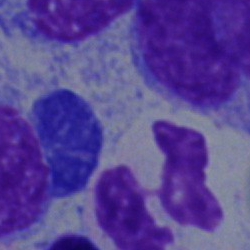 Specimen: bone marrow smear.
Cell type: segmented neutrophil.